Bone marrow aspirate smear.
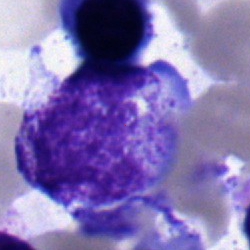Specimen: bone marrow smear.
Morphological class: myelocyte.